40× oil immersion · bone marrow smear: 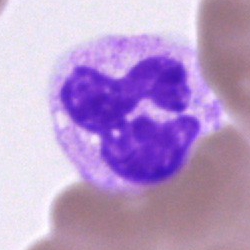
Cell = segmented neutrophil.